Bone marrow aspirate smear:
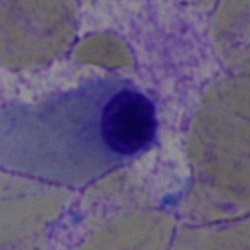
Nucleated red cell.